Bone marrow smear; cell of interest centered in the field:
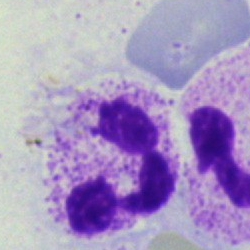

Cell type: polymorphonuclear neutrophil.